Image size 250×250 · bone marrow smear · single-cell crop: 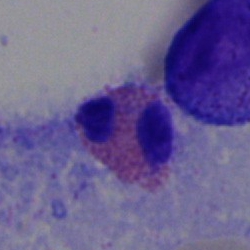
Q: What type of cell is this?
A: It is an eosinophil.